Bone marrow aspirate smear — 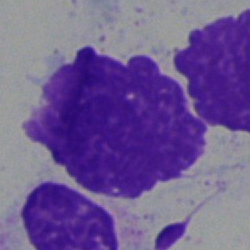 This is an artifact.